Bone marrow smear.
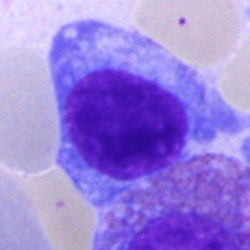 Q: What cell is this?
A: Plasma cell.